Bone marrow smear.
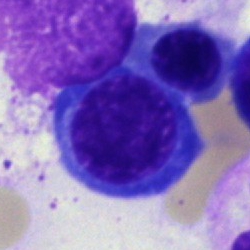 Specimen: bone marrow aspirate smear.
Morphological class: normoblast.
Lineage: erythroid.